Brightfield microscopy, 40× oil immersion · bone marrow aspirate smear:
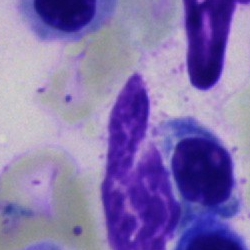 Nucleated red cell.